May-Grünwald-Giemsa/Pappenheim stain; bone marrow aspirate smear
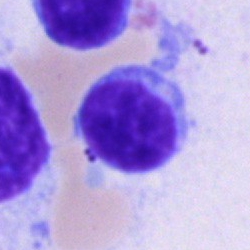Lymphocyte.